Image size 250×250. Bone marrow aspirate smear:
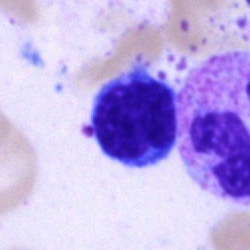 {"cell_type": "lymphocyte", "lineage": "lymphoid"}